Bone marrow aspirate smear — 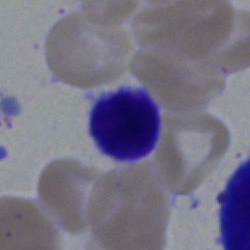 Q: Which cell type is shown here?
A: Lymphocyte.